Field centered on one cell · image size 250×250 · bone marrow smear: 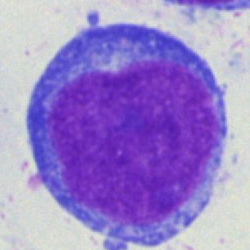Specimen: bone marrow smear.
Cell: blast cell.